Bone marrow aspirate smear. May-Grünwald-Giemsa stain — 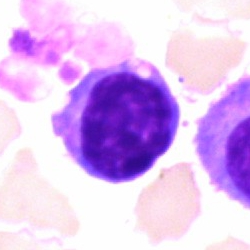Morphology — lymphocyte.